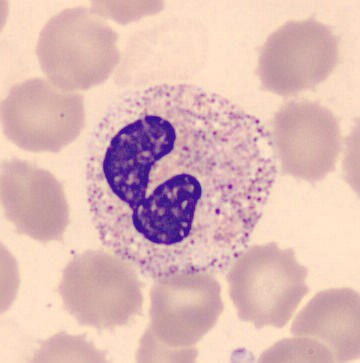
Cell at the center identified as a neutrophil (segmented).

360 by 363 pixels · peripheral blood film.